Bone marrow smear; cell of interest centered in the field — 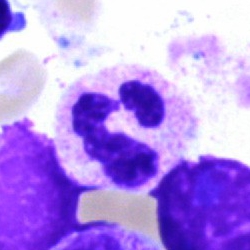

Showing a polymorphonuclear neutrophil.